Bone marrow aspirate smear — 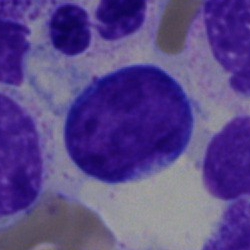 Specimen: bone marrow smear.
Cell type: lymphocyte.
Lineage: lymphoid.